40× objective, oil immersion · cell of interest centered in the field · bone marrow aspirate smear
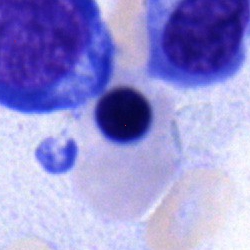
Showing a nucleated red blood cell.